Peripheral blood film
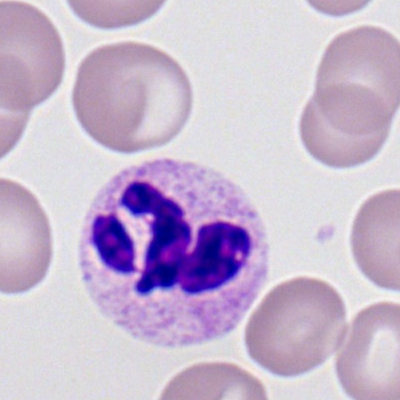Segmented neutrophil.